Bone marrow smear:
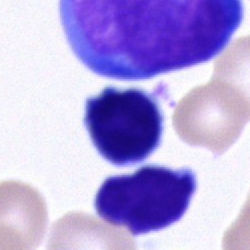The cell type is artefact.